Bone marrow aspirate smear:
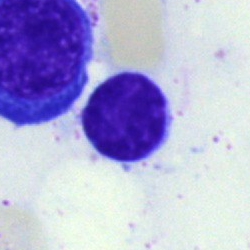
Q: What is shown here?
A: Lymphocyte.